Bone marrow aspirate smear; field centered on one cell:
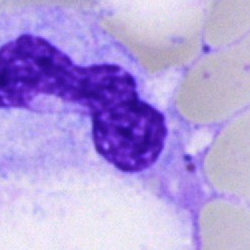
The cell is artifact.